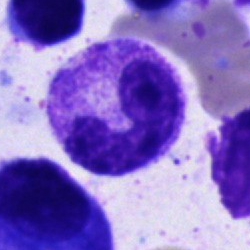
Classification = band neutrophil.